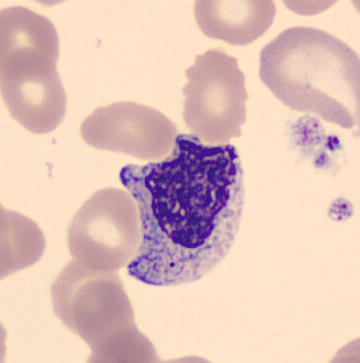Preparation: MGG stain; peripheral blood film; 360 by 363 pixels.

The cell type is myelocyte.